Bone marrow smear:
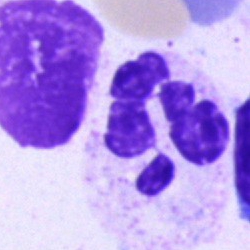
Classification = polymorphonuclear neutrophil.